250×250 px. Bone marrow aspirate smear
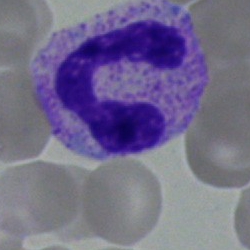
Showing a stab cell.